Bone marrow aspirate smear: 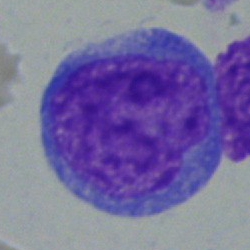 {"cell_type": "blast"}